Brightfield microscopy, 40× oil immersion; bone marrow smear — 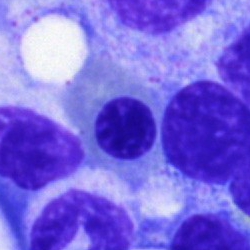
This is an erythroblast.